Bone marrow smear: 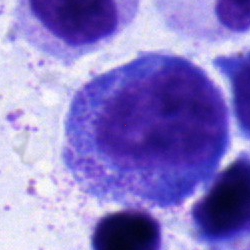 Morphological class: progranulocyte.